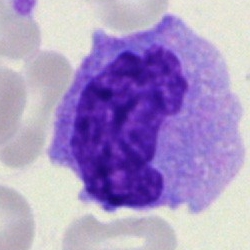
Q: What is shown here?
A: This is a monocyte.